Bone marrow smear — 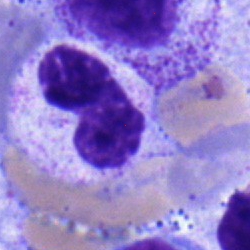Q: Which cell type is shown here?
A: A stab cell.